Bone marrow aspirate smear: 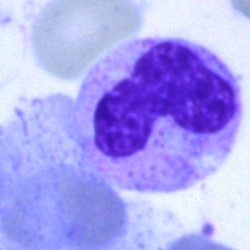
Classification = neutrophil (band).